40× oil immersion; May-Grünwald-Giemsa/Pappenheim stain; bone marrow smear — 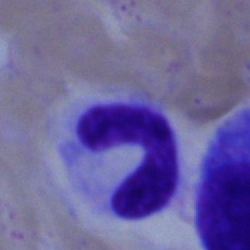Morphology consistent with a stab cell.